Brightfield, 40× oil-immersion objective · bone marrow aspirate smear: 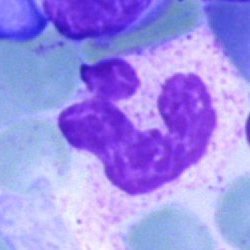Cell: neutrophil (segmented).